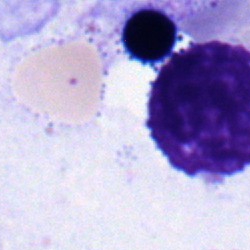

Single-cell crop from a bone marrow smear: nucleated red cell.